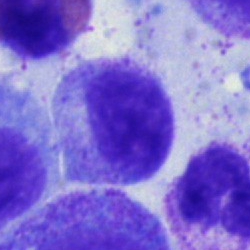 Morphology consistent with a myelocyte.